Bone marrow aspirate smear — 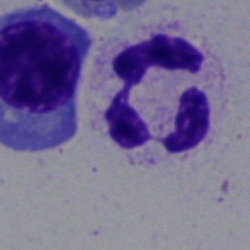Q: What is shown here?
A: Neutrophil (segmented).